Pappenheim-stained; bone marrow smear; cropped around one cell — 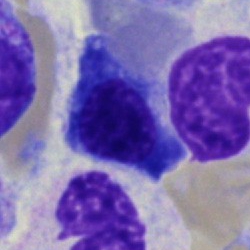
{"cell_type": "nucleated red blood cell"}